Bone marrow aspirate smear; image size 250×250 — 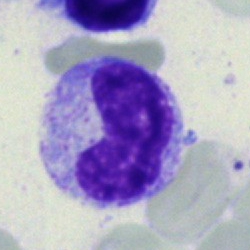
Cell type: stab cell.